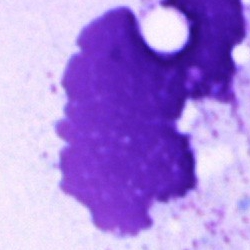 Cell at the center identified as an artefact.